Bone marrow smear: 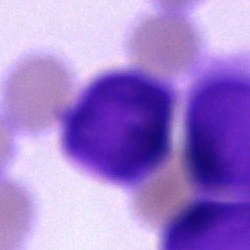
Morphology — artifact.